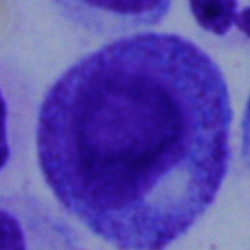 This is a progranulocyte.